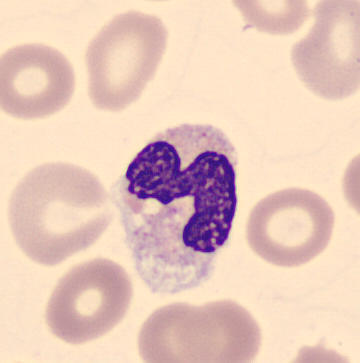
Morphology consistent with a neutrophil (band).
Preparation: May-Grünwald-Giemsa-stained. Peripheral blood film.